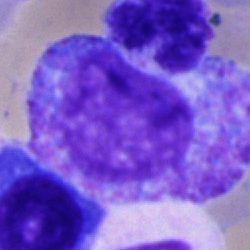

Q: Identify the cell.
A: Progranulocyte.